Peripheral blood smear: 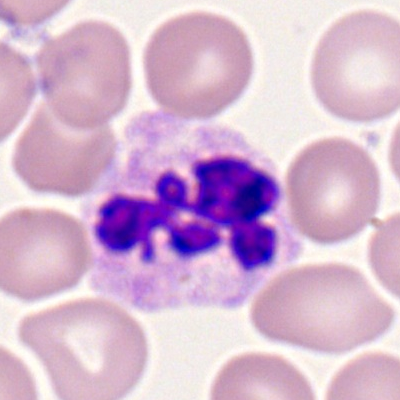

Cell = segmented neutrophil.